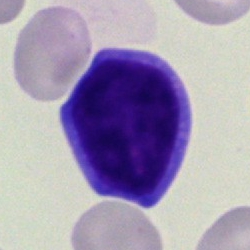The cell shown is a lymphocyte.